Bone marrow smear:
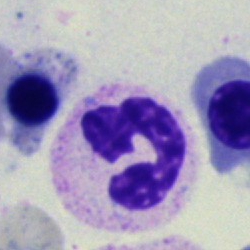

Polymorphonuclear neutrophil.